Peripheral blood film
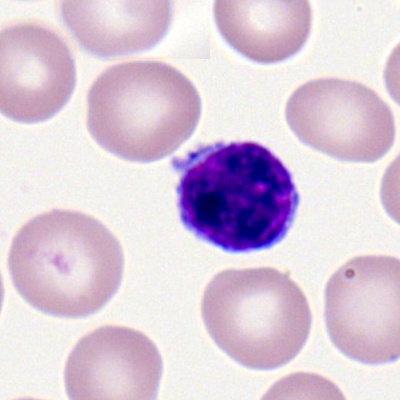Q: Which cell type is shown here?
A: This is a lymphocyte.